250×250 px; bone marrow smear — 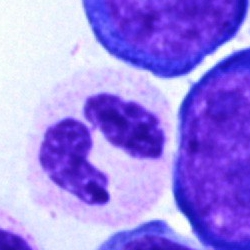{"cell_type": "polymorphonuclear neutrophil"}